Bone marrow smear:
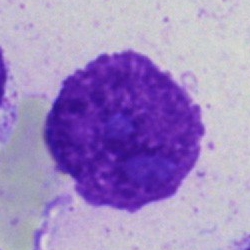
Q: What is shown here?
A: It is an artefact.